40× oil immersion; bone marrow smear.
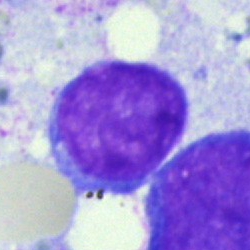 The cell type is blast.